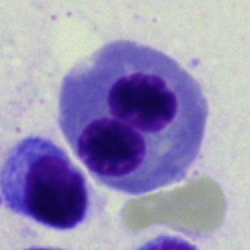

Bone marrow smear showing an erythroblast.